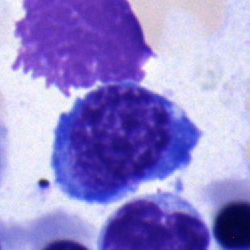

Bone marrow aspirate smear, cell at the center — erythroblast.